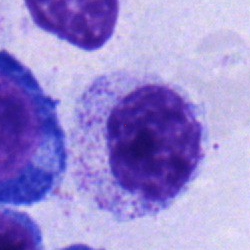Impression → myelocyte.